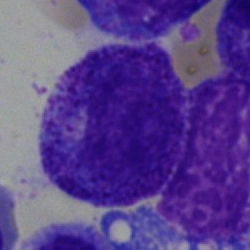
Cell type: progranulocyte.